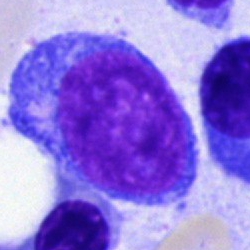
Single-cell crop from a bone marrow smear: blast.